Bone marrow aspirate smear · cropped around one cell
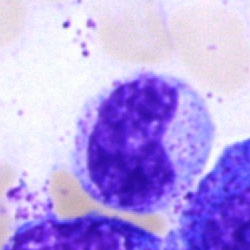 Q: What cell is this?
A: It is a band-form neutrophil.